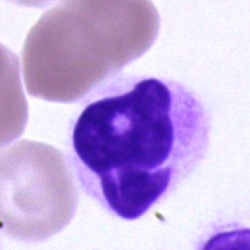 Q: Identify the cell.
A: It is a polymorphonuclear neutrophil.